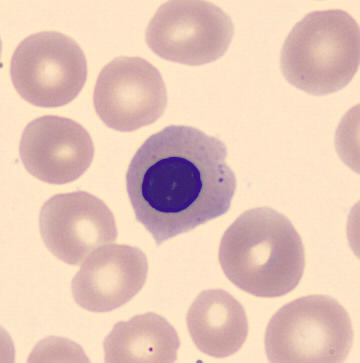

Q: What is this?
A: This is an erythroblast.